Bone marrow smear. Single-cell crop — 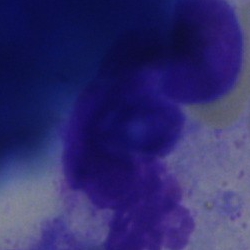
Morphology → artefact.